Bone marrow aspirate smear
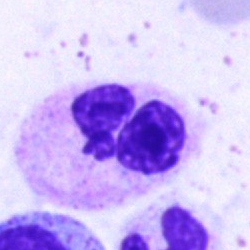
Cell: polymorphonuclear neutrophil.